Bone marrow smear; 250 by 250 pixels; 40× objective, oil immersion: 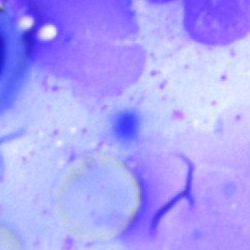
This is an artefact.